Bone marrow aspirate smear · May-Grünwald-Giemsa/Pappenheim stain.
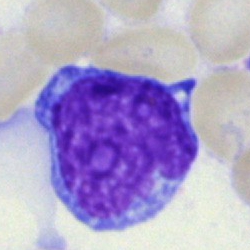
This is a blast.